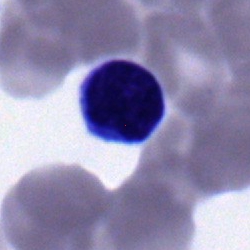
The cell is monocyte.